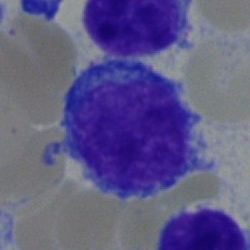
Cell type — lymphocyte.